Bone marrow smear: 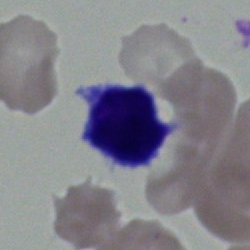

Showing a lymphocyte.